Bone marrow smear:
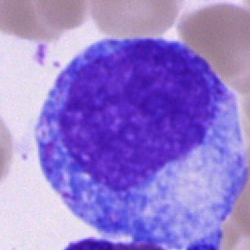Morphological class — progranulocyte.